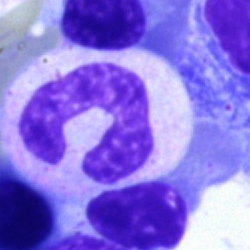 Cell = segmented neutrophil.